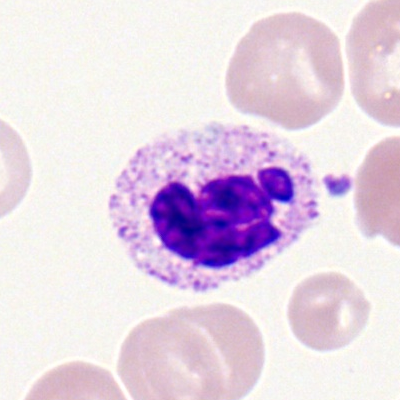 Single-cell crop from a peripheral blood smear: neutrophil (segmented).